Bone marrow aspirate smear:
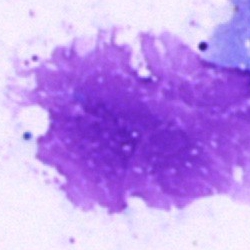Q: What is shown here?
A: This is an artefact.